Bone marrow smear; cropped around one cell; May-Grünwald-Giemsa/Pappenheim stain:
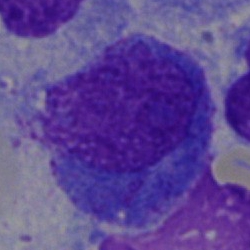

{"cell_type": "promyelocyte"}